Bone marrow aspirate smear; brightfield, 40× oil-immersion objective: 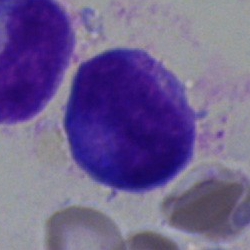 Cell at the center identified as a progranulocyte.